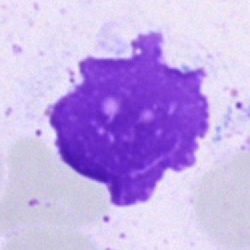 Morphology — artifact.